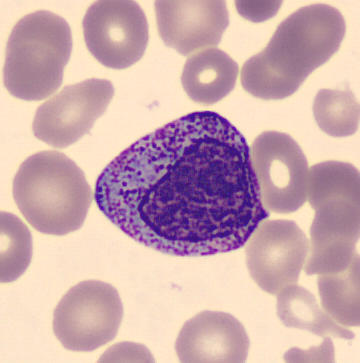Cell type — promyelocyte.